400 by 400 pixels. Peripheral blood film:
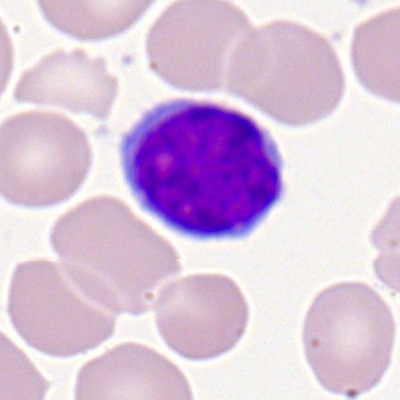 Morphology consistent with a typical lymphocyte.